Bone marrow smear; 250×250 px; 40× objective, oil immersion: 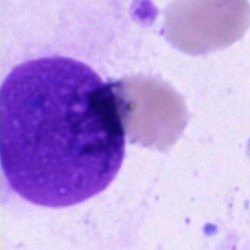
Cell type = artifact.